250×250 · bone marrow smear — 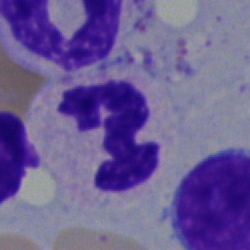 Morphology — segmented neutrophil.